Brightfield, 40× oil-immersion objective · bone marrow aspirate smear · May-Grünwald-Giemsa stain
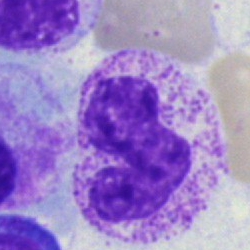

Cell at the center identified as a band neutrophil.